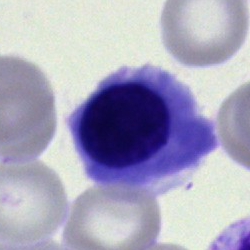
Impression — nucleated red cell.